Bone marrow aspirate smear:
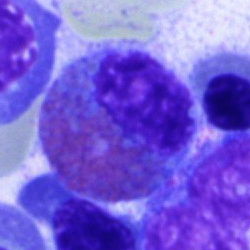

Eosinophil.